Bone marrow aspirate smear. Image size 250×250 — 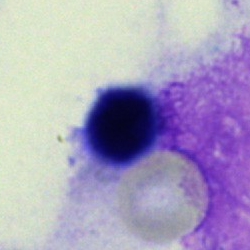 Impression → artefact.